Bone marrow aspirate smear — 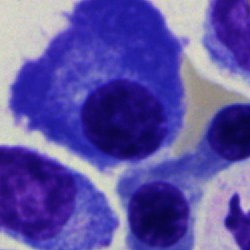The cell is plasma cell.